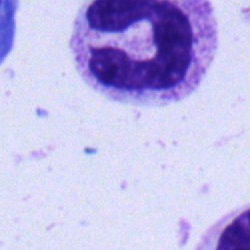 Q: What is shown here?
A: It is a band neutrophil.